250×250. Bone marrow smear
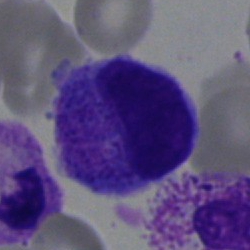

Impression — promyelocyte.